Bone marrow aspirate smear; brightfield microscopy, 40× oil immersion; field centered on one cell:
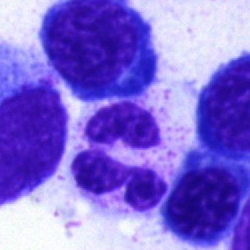

Morphology — neutrophil (segmented).